Image size 250×250; May-Grünwald-Giemsa/Pappenheim stain; bone marrow aspirate smear: 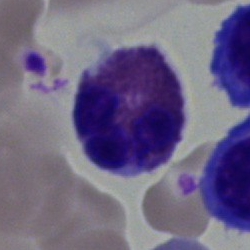Showing an eosinophilic granulocyte.